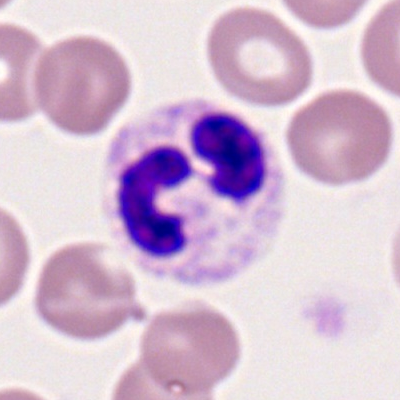

The cell type is segmented neutrophil.